250×250. Brightfield microscopy, 40× oil immersion. Bone marrow smear: 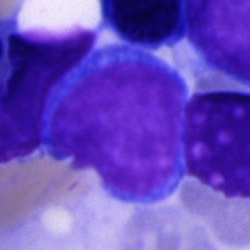 Q: What cell is this?
A: Blast.